Bone marrow smear; Pappenheim-stained.
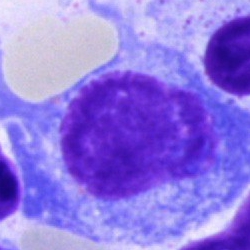

Morphology — plasma cell.